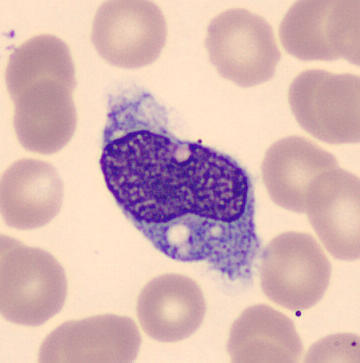{"cell_type": "monocyte"}
Acquisition: CellaVision DM96; peripheral blood smear; 360×363 px.